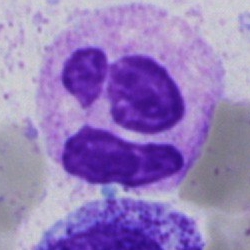
Specimen: bone marrow aspirate smear.
Cell: segmented neutrophil.
Lineage: myeloid.